Bone marrow smear:
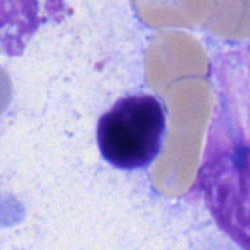

Cell at the center identified as a lymphocyte.